Bone marrow smear. 40× oil immersion.
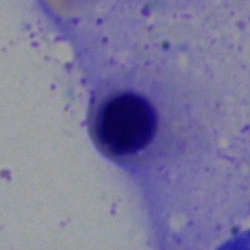 Specimen: bone marrow aspirate smear.
Cell: normoblast.
Lineage: erythroid.